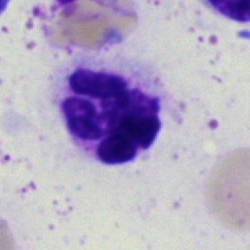
Q: Identify the cell.
A: Segmented neutrophil.